Peripheral blood film. Brightfield, 100× oil-immersion objective:
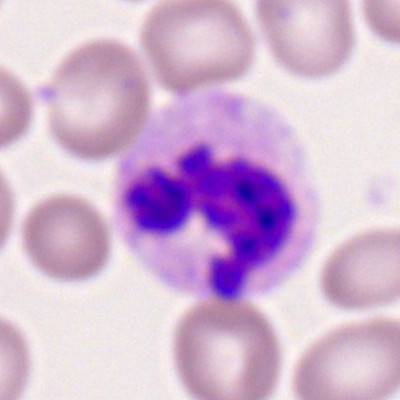
The morphological class is neutrophil (segmented).